Bone marrow smear · single-cell crop · 250 by 250 pixels
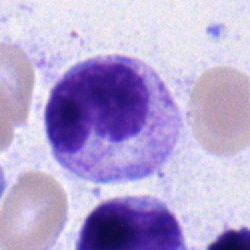 Metamyelocyte.